Bone marrow smear · 40× objective, oil immersion.
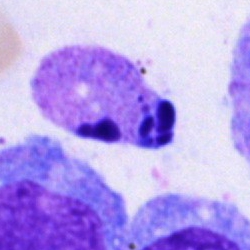
Q: What is shown here?
A: Artefact.